Romanowsky-stained · peripheral blood smear:
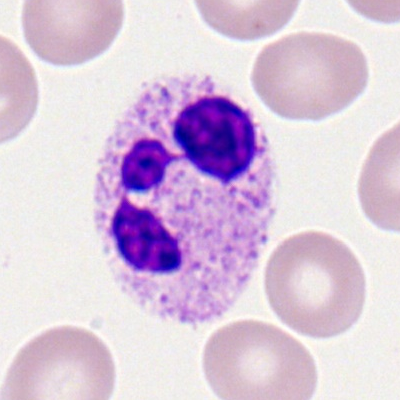
Cell at the center identified as a neutrophil (segmented).